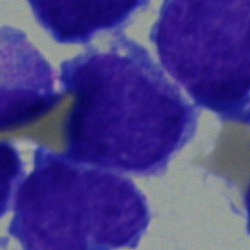
Showing a blast cell.